Peripheral blood smear · 100× oil immersion:
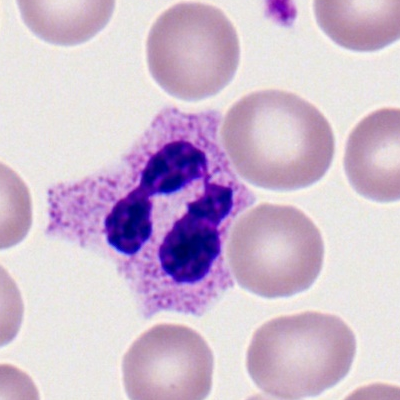

The cell shown is a segmented neutrophil.